Bone marrow smear.
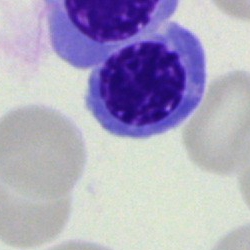 Cell at the center identified as an erythroblast.